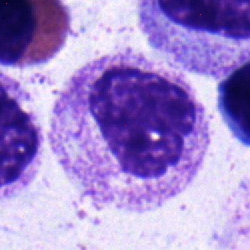 The classification is myelocyte.